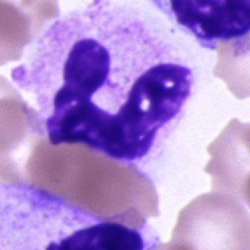
Impression → neutrophil (segmented).